Single-cell crop · bone marrow smear — 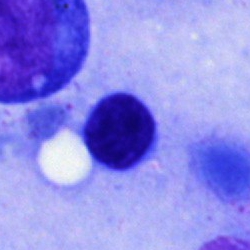 Morphological class — lymphocyte.